Bone marrow smear
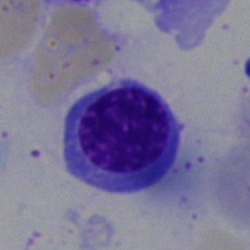 Specimen: bone marrow aspirate smear.
Classification: nucleated red blood cell.
Lineage: erythroid.